Cropped around one cell; bone marrow smear — 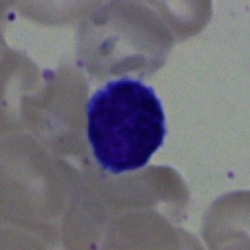The cell type is lymphocyte.